Bone marrow smear. 250×250 px:
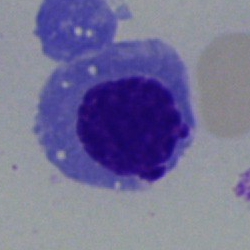 Nucleated red blood cell.